Peripheral blood film.
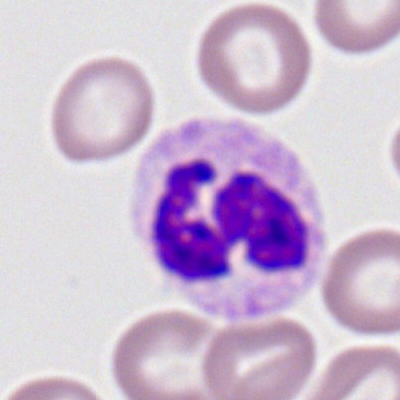The cell shown is a segmented neutrophil.